Bone marrow smear. May-Grünwald-Giemsa/Pappenheim stain — 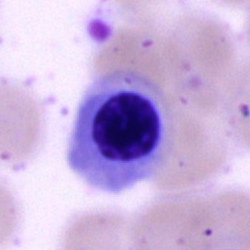

The cell shown is an erythroblast.